Bone marrow smear:
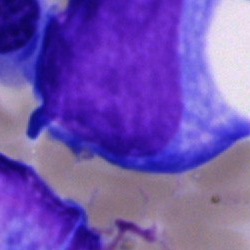
Q: Identify the cell.
A: It is a blast.